Bone marrow smear · 250×250 px · May-Grünwald-Giemsa stain.
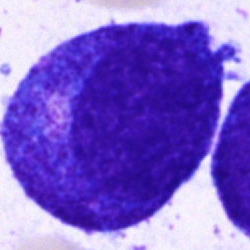

Cell at the center identified as a progranulocyte.